Bone marrow smear. Field centered on one cell. May-Grünwald-Giemsa/Pappenheim stain.
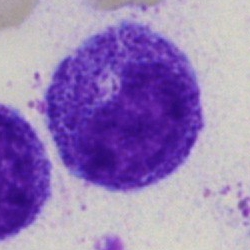
{"cell_type": "promyelocyte", "lineage": "myeloid"}